Bone marrow aspirate smear · cropped around one cell.
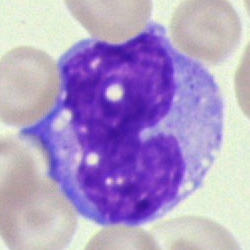Morphology consistent with a monocyte.